Bone marrow smear — 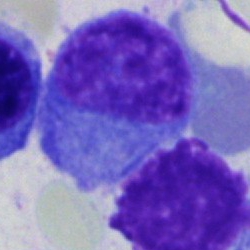 The morphological class is plasmacyte.